Bone marrow smear · May-Grünwald-Giemsa stain — 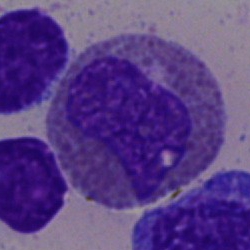
Q: What cell is this?
A: This is an eosinophilic granulocyte.